Bone marrow aspirate smear — 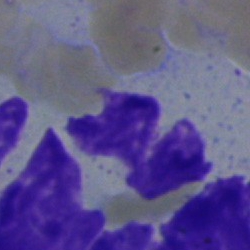

Q: Identify the cell.
A: Polymorphonuclear neutrophil.